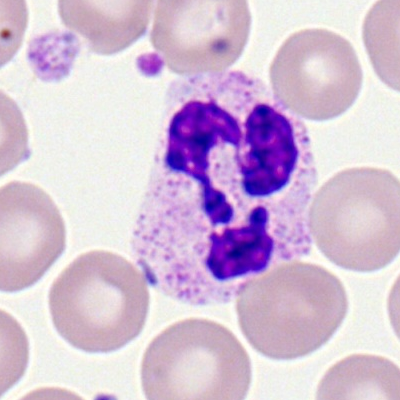
Morphology — segmented neutrophil.